Single-cell crop; brightfield, 40× oil-immersion objective; bone marrow smear: 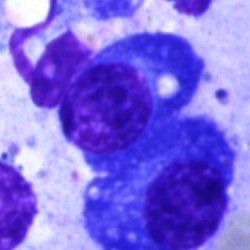

Q: What type of cell is this?
A: This is a plasma cell.